Peripheral blood smear
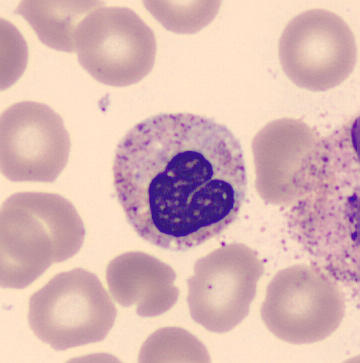
Impression → band-form neutrophil.